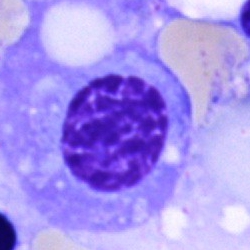
The cell is plasmacyte.